May-Grünwald-Giemsa/Pappenheim stain. Bone marrow smear:
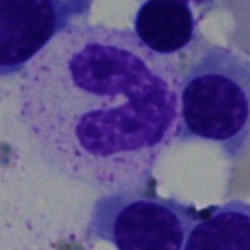Specimen: bone marrow aspirate smear.
Classification: stab cell.
Lineage: myeloid.